Bone marrow aspirate smear.
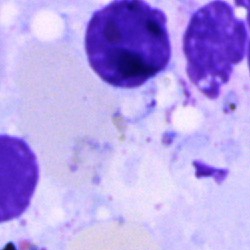Classification — artifact.